Bone marrow smear — 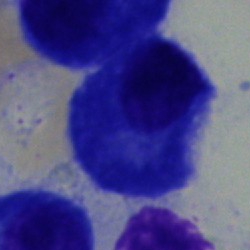
The cell type is plasmacyte.